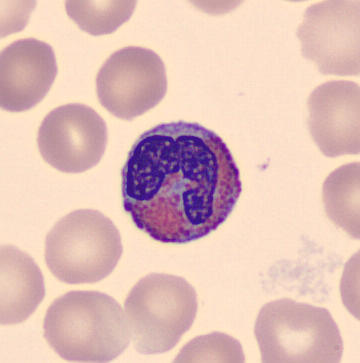Showing an eosinophilic granulocyte.

Acquisition: Peripheral blood smear. MGG stain.